Brightfield, 40× oil-immersion objective. Bone marrow smear: 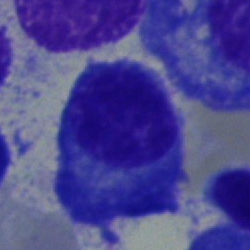Specimen: bone marrow smear.
Cell: plasma cell.